Bone marrow smear: 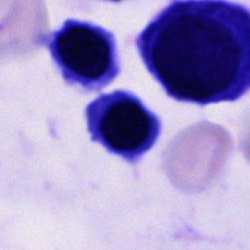Q: Identify the cell.
A: This is an unidentifiable cell.